Bone marrow aspirate smear · 40× oil immersion: 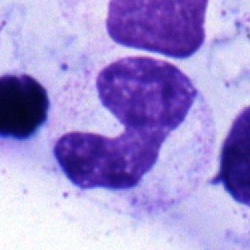 Q: What cell is this?
A: This is a stab cell.